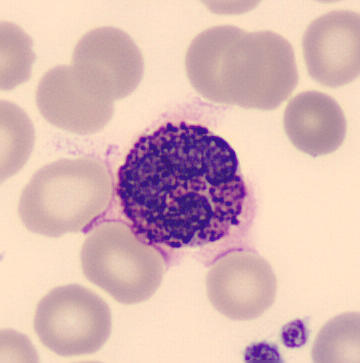

Cell = basophil.

Image: Peripheral blood film; single-cell crop.